Bone marrow aspirate smear. May-Grünwald-Giemsa stain.
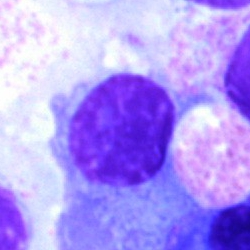 A lymphocyte.